Bone marrow smear · 250 by 250 pixels
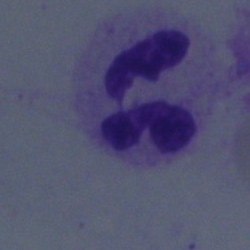

Cell type: polymorphonuclear neutrophil.